Bone marrow aspirate smear. Cell of interest centered in the field.
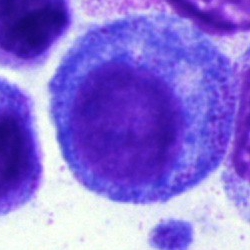Promyelocyte.